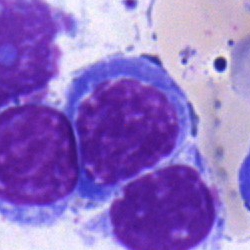
{"cell_type": "normoblast"}